Bone marrow smear: 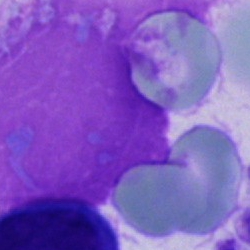
Cell type = artefact.